Bone marrow aspirate smear · 40× objective, oil immersion
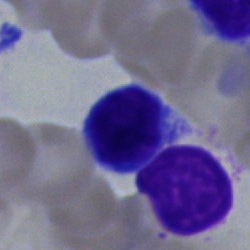

Q: What type of cell is this?
A: It is a lymphocyte.